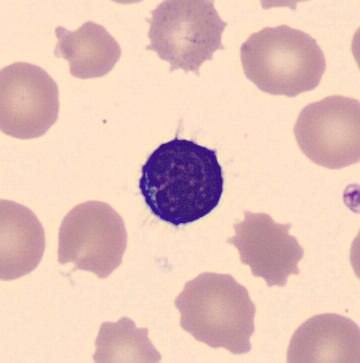Showing a lymphocyte.